Bone marrow smear. 250×250.
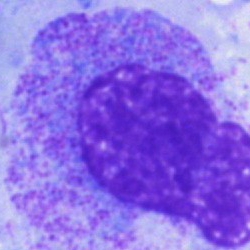

The classification is myelocyte.